Bone marrow smear. Cell of interest centered in the field.
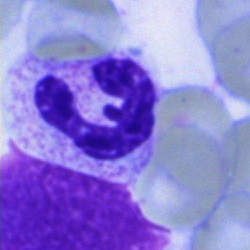Impression → polymorphonuclear neutrophil.